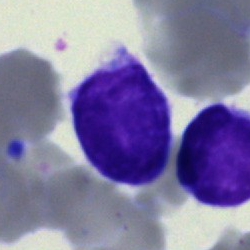The cell shown is a lymphocyte.